40× objective, oil immersion; bone marrow aspirate smear.
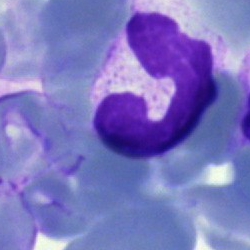 Q: What type of cell is this?
A: Polymorphonuclear neutrophil.